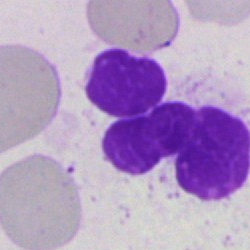Specimen: bone marrow aspirate smear.
Classification: artefact.